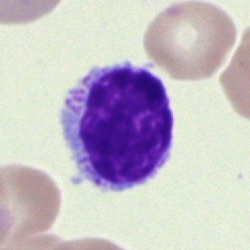

Cell type: lymphocyte.